Bone marrow smear · brightfield, 40× oil-immersion objective.
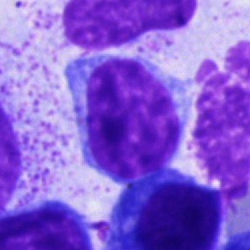

Specimen: bone marrow aspirate smear.
Cell: lymphocyte.
Lineage: lymphoid.